Brightfield, 40× oil-immersion objective; bone marrow smear; cropped around one cell.
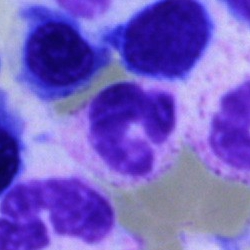

A polymorphonuclear neutrophil.